Bone marrow aspirate smear — 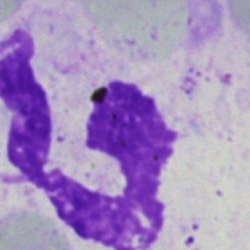Morphology consistent with an artifact.